Bone marrow smear · 250 by 250 pixels:
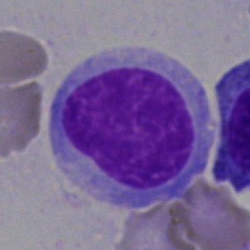Morphology consistent with a blast.